Brightfield microscopy, 40× oil immersion · bone marrow aspirate smear — 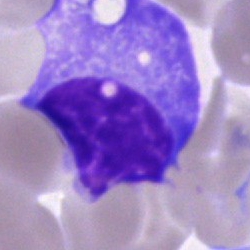 Q: Identify the cell.
A: It is a plasma cell.